Bone marrow aspirate smear: 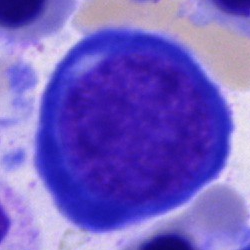Impression — proerythroblast.